40× objective, oil immersion. Bone marrow aspirate smear:
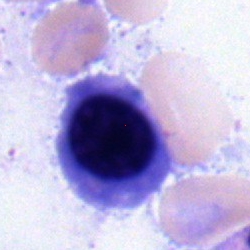
Q: Identify the cell.
A: Nucleated red cell.